Bone marrow smear — 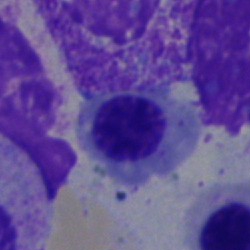 Morphological class: erythroblast.